Bone marrow smear:
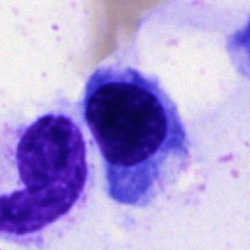 Q: Identify the cell.
A: It is a nucleated red blood cell.